Bone marrow smear; brightfield, 40× oil-immersion objective; single-cell crop
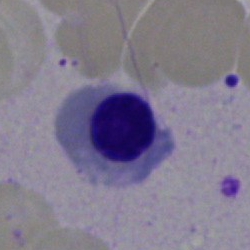Morphology — nucleated red cell.